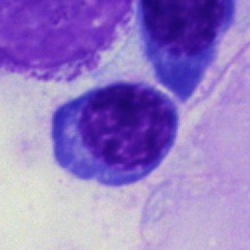
Specimen: bone marrow aspirate smear.
Cell type: nucleated red cell.
Lineage: erythroid.